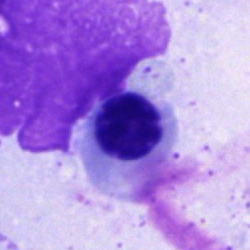

Specimen: bone marrow smear.
Cell: erythroblast.